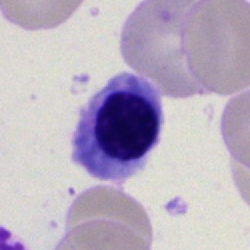 {"cell_type": "nucleated red blood cell", "lineage": "erythroid"}